Cell of interest centered in the field · bone marrow smear — 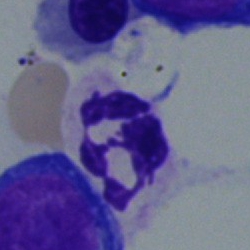Specimen: bone marrow aspirate smear.
Morphological class: neutrophil (segmented).
Lineage: myeloid.